250 by 250 pixels · bone marrow smear
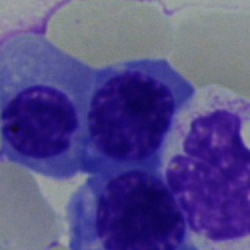
Q: Identify the cell.
A: This is a nucleated red cell.